250 by 250 pixels. Bone marrow smear — 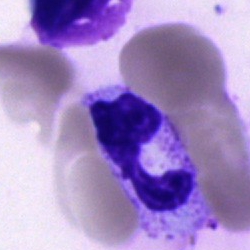

Q: What type of cell is this?
A: Neutrophil (segmented).